Peripheral blood film.
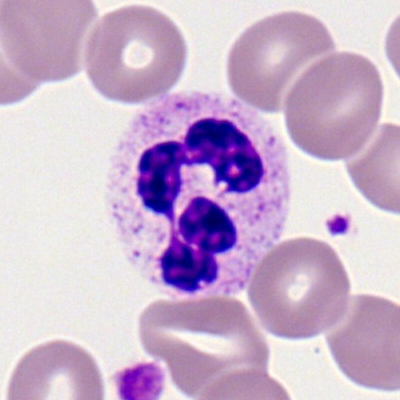

Q: What cell is this?
A: Neutrophil (segmented).